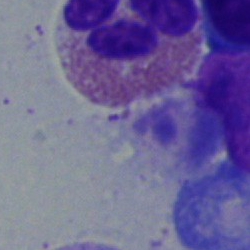 Morphological class = eosinophil.